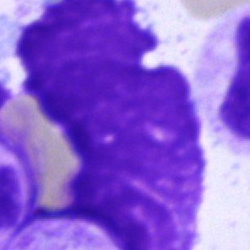

Specimen: bone marrow aspirate smear.
Morphological class: artefact.